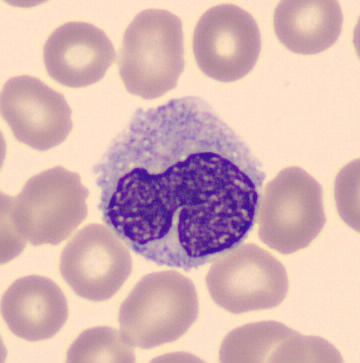MGG-stained; CellaVision DM96 digital cell image.

Specimen: peripheral blood smear.
Cell type: monocyte.
Lineage: myeloid.